Bone marrow aspirate smear · May-Grünwald-Giemsa/Pappenheim stain — 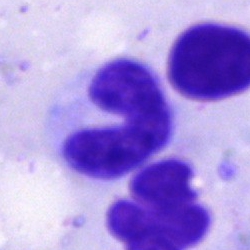 A band neutrophil.